Bone marrow smear:
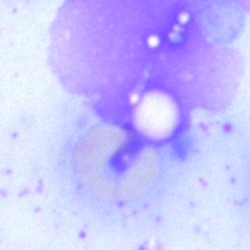

Q: What is shown here?
A: An artefact.